Bone marrow aspirate smear.
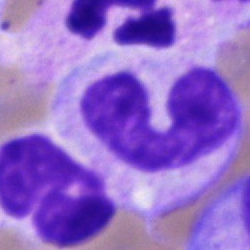
Impression → band-form neutrophil.